Bone marrow smear — 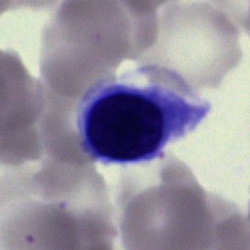
Q: What is shown here?
A: A nucleated red blood cell.